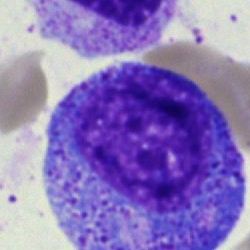 Impression → promyelocyte.